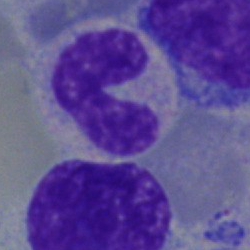

{"cell_type": "band-form neutrophil", "lineage": "myeloid"}